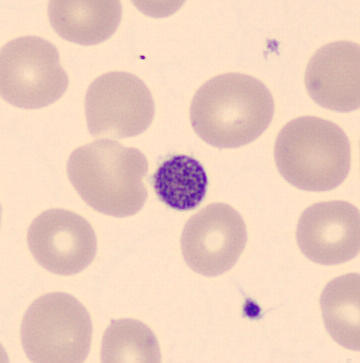

A platelet on a peripheral blood smear.